Bone marrow aspirate smear · 250×250 px · brightfield microscopy, 40× oil immersion.
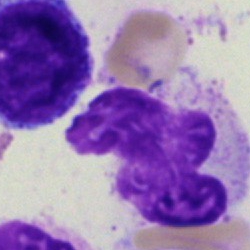Cell: artefact.